Bone marrow aspirate smear; image size 250×250
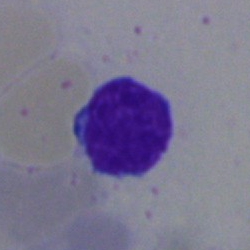Showing a lymphocyte.